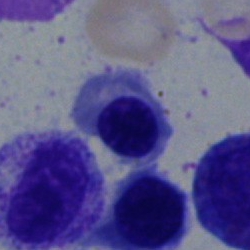 Q: What is shown here?
A: This is an erythroblast.